Bone marrow smear.
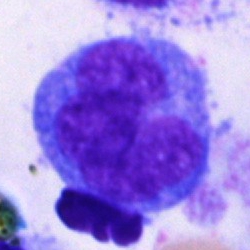
{"cell_type": "monocyte", "lineage": "myeloid"}